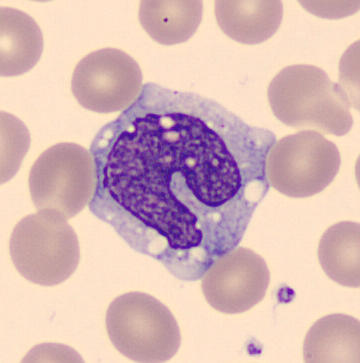

Identified as a monocyte.
Preparation: Peripheral blood film.